May-Grünwald-Giemsa stain · 40× objective, oil immersion · bone marrow aspirate smear:
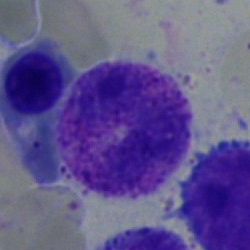
Classification: neutrophil (segmented).